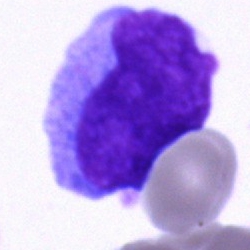

Impression → blast cell.